250 by 250 pixels; May-Grünwald-Giemsa/Pappenheim stain; bone marrow aspirate smear: 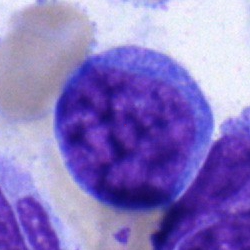
Morphological class: blast cell.